Bone marrow aspirate smear: 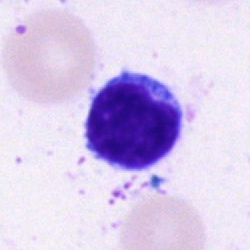 Cell at the center identified as a lymphocyte.